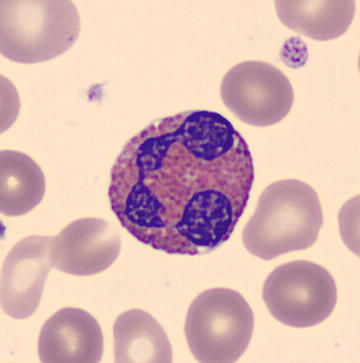
Acquisition: Field centered on one cell; peripheral blood film; CellaVision DM96.

Showing an eosinophilic granulocyte.